Bone marrow aspirate smear: 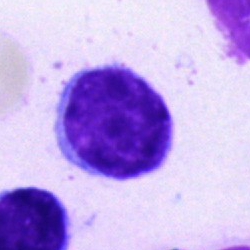 Cell type — lymphocyte.